Bone marrow smear
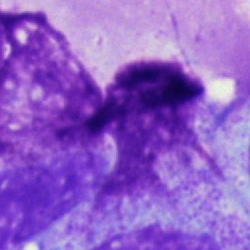

Showing an artifact.